Image size 250×250; bone marrow aspirate smear — 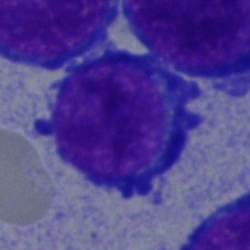
Showing a proerythroblast.